Bone marrow aspirate smear — 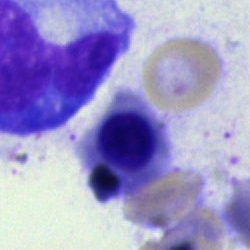 Cell type: nucleated red blood cell.